Bone marrow aspirate smear · 250 by 250 pixels: 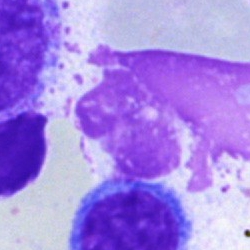
Artifact.